Peripheral blood film:
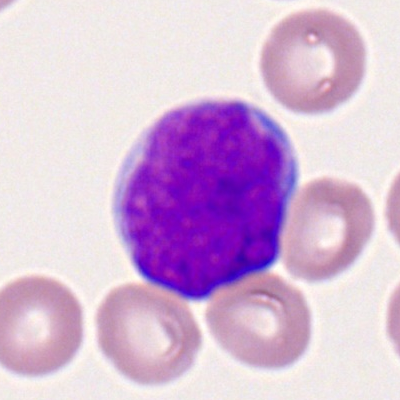
Q: What is the morphological classification of this cell?
A: A myeloid blast.